Bone marrow smear — 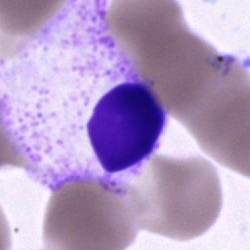
{"cell_type": "unidentifiable cell"}